Image size 400×400; peripheral blood film.
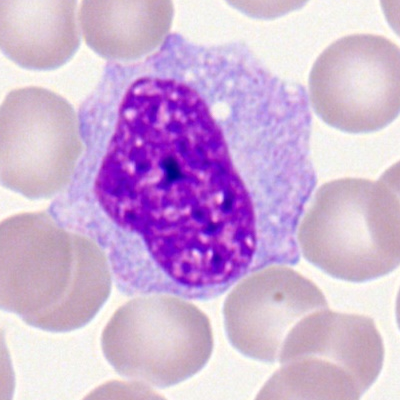

Morphological class = monocyte.